Bone marrow aspirate smear.
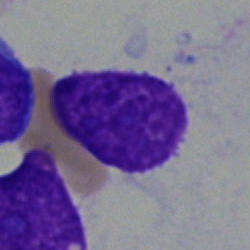

The cell is artefact.